Peripheral blood film. 100× oil immersion. 400 by 400 pixels.
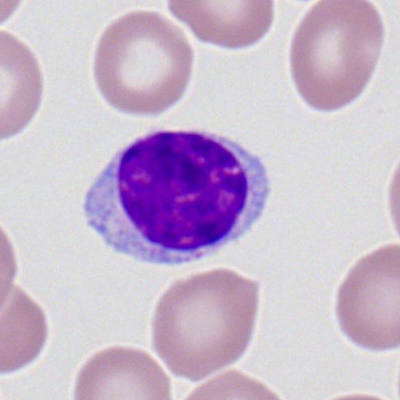Q: Which cell type is shown here?
A: A typical lymphocyte.